Bone marrow aspirate smear — 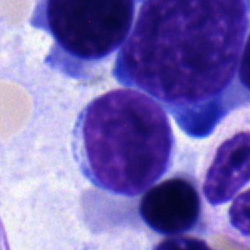

{"cell_type": "lymphocyte", "lineage": "lymphoid"}